Bone marrow smear.
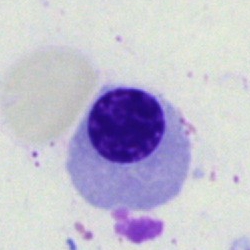
Q: What type of cell is this?
A: It is an erythroblast.